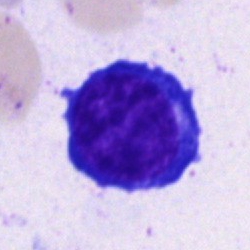
A nucleated red blood cell.